Peripheral blood smear: 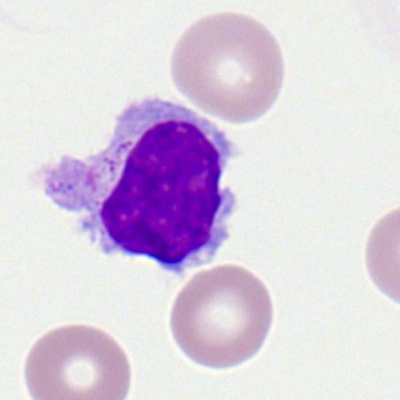

Cell: typical lymphocyte.